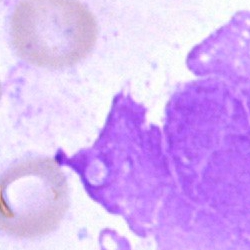The cell shown is an artefact.